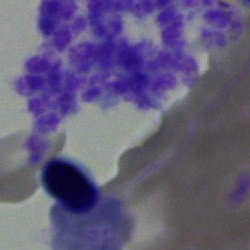 Specimen: bone marrow aspirate smear.
Cell type: nucleated red cell.